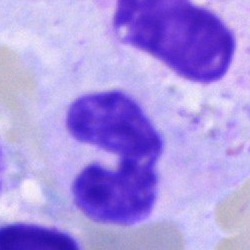Q: What type of cell is this?
A: This is a neutrophil (band).